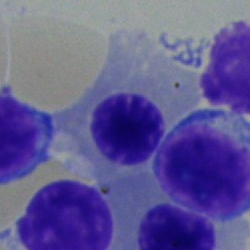 Classification = nucleated red blood cell.